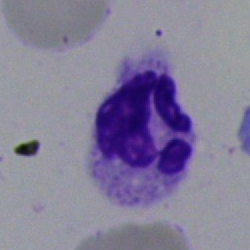Classification — polymorphonuclear neutrophil.